400×400 · peripheral blood film — 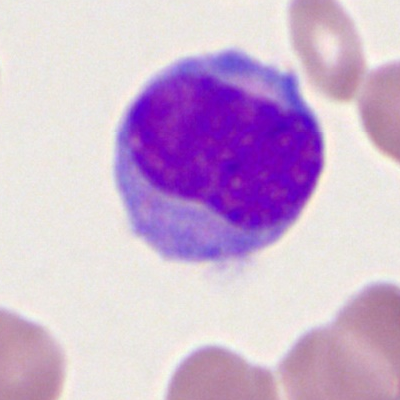Classification = monocyte.